Bone marrow smear; May-Grünwald-Giemsa stain: 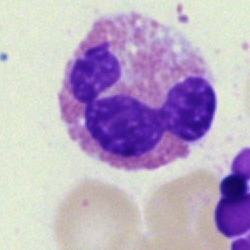
Morphology consistent with an eosinophilic granulocyte.